Bone marrow aspirate smear; image size 250×250:
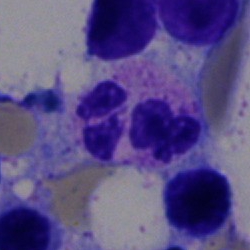
Morphology → polymorphonuclear neutrophil.